Bone marrow aspirate smear. 250×250. MGG-stained
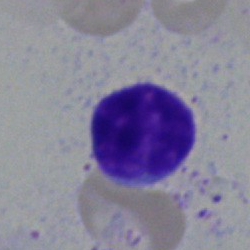
Cell = lymphocyte.